Bone marrow smear; 40× objective, oil immersion:
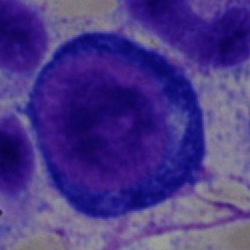 Proerythroblast.